May-Grünwald-Giemsa stain · 250×250 px · bone marrow aspirate smear.
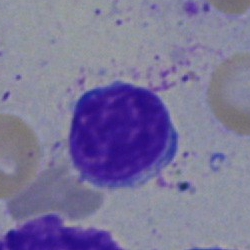 Morphological class = lymphocyte.